Bone marrow smear:
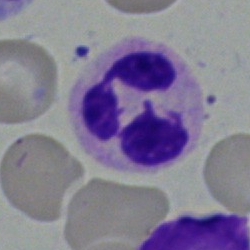
Cell type — segmented neutrophil.